Bone marrow smear. Field centered on one cell.
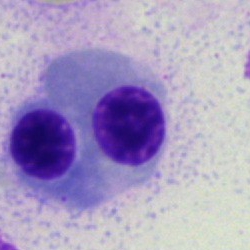 Morphological class: nucleated red cell.